Bone marrow smear · brightfield microscopy, 40× oil immersion:
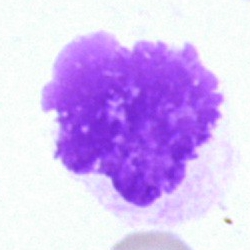
Q: What is shown here?
A: It is an artefact.